Bone marrow smear; brightfield, 40× oil-immersion objective; 250×250 px.
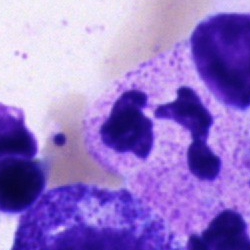 Showing a segmented neutrophil.